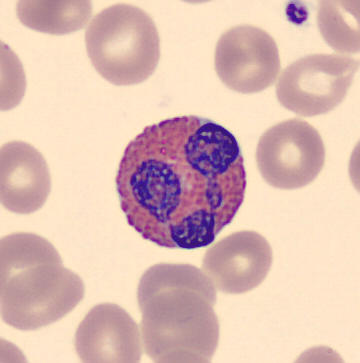Specimen: peripheral blood film.
Cell: eosinophil.